250×250; bone marrow smear; Pappenheim-stained.
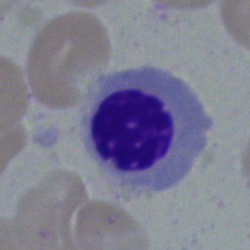 Morphological class — normoblast.